Image size 250×250. MGG-stained. Bone marrow smear.
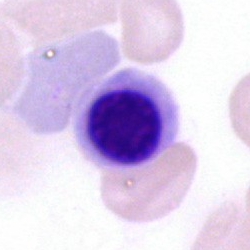
Morphological class — nucleated red cell.